Bone marrow smear — 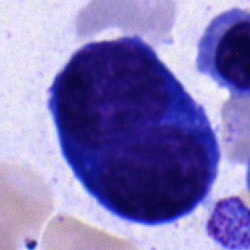Morphology — normoblast.